Bone marrow smear — 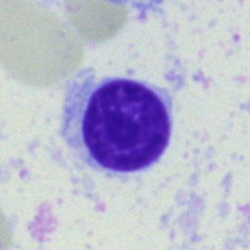
The cell shown is a lymphocyte.